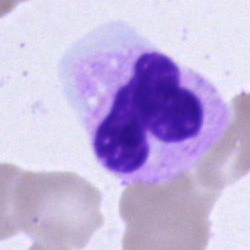Morphology — polymorphonuclear neutrophil.